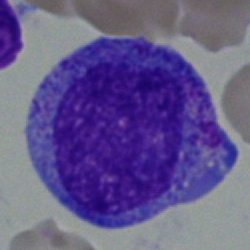Cell: promyelocyte.